Peripheral blood film: 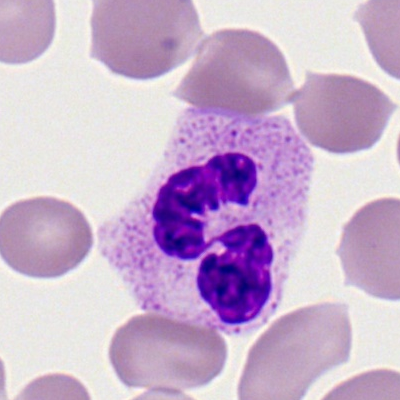

Cell at the center identified as a neutrophil (segmented).